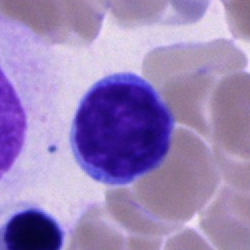
The cell type is lymphocyte.